Peripheral blood smear — 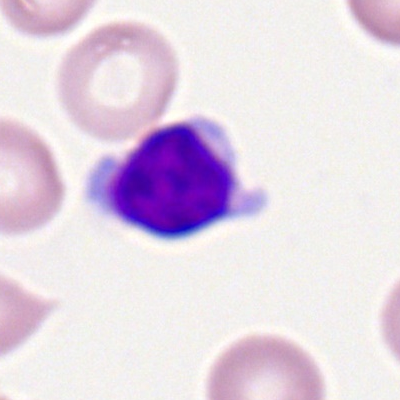 Q: Identify the cell.
A: A typical lymphocyte.